Peripheral blood smear; Romanowsky stain.
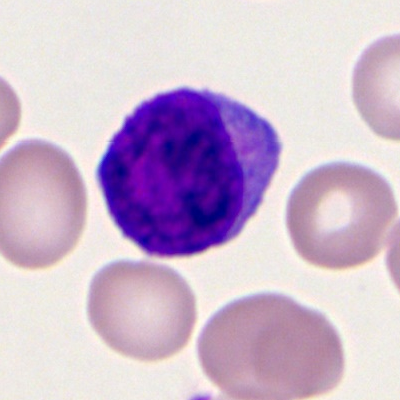 Q: What cell is this?
A: It is a myeloid blast.